Romanowsky-stained; peripheral blood film; image size 400×400.
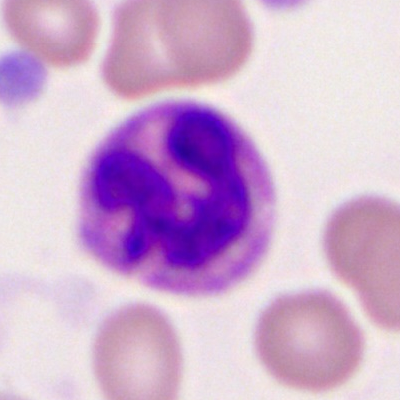A polymorphonuclear neutrophil.